250 by 250 pixels. May-Grünwald-Giemsa/Pappenheim stain. Bone marrow aspirate smear: 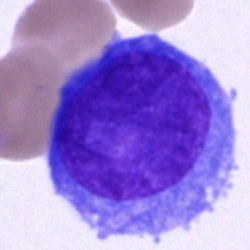
Q: What type of cell is this?
A: Blast.